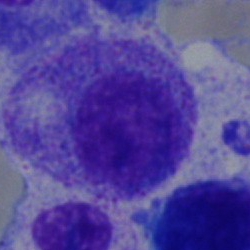 Q: Which cell type is shown here?
A: It is a myelocyte.